Bone marrow smear: 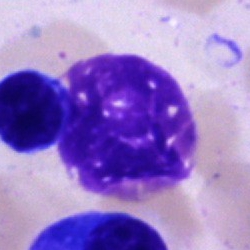

Impression → artefact.